Bone marrow aspirate smear: 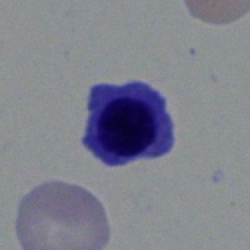Cell: nucleated red cell.